Single-cell crop; bone marrow smear.
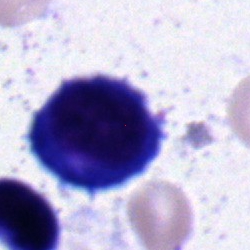Showing a plasma cell.